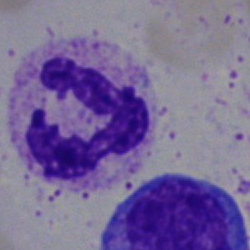 Q: Which cell type is shown here?
A: This is a segmented neutrophil.